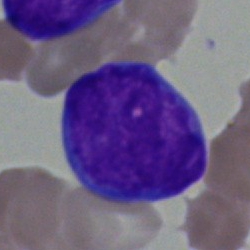Single-cell crop from a bone marrow smear: blast cell.